Bone marrow aspirate smear
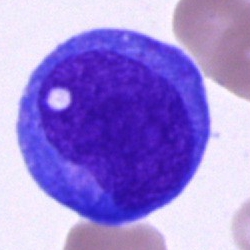 This is a blast.